Bone marrow aspirate smear: 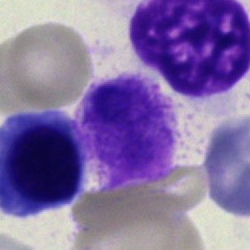
The cell shown is an artefact.